Bone marrow smear: 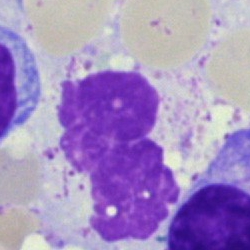

Cell type — artifact.